Bone marrow smear · May-Grünwald-Giemsa/Pappenheim stain — 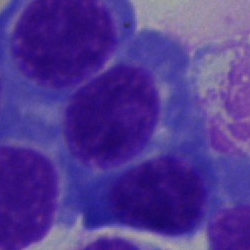Impression — normoblast.